Bone marrow aspirate smear: 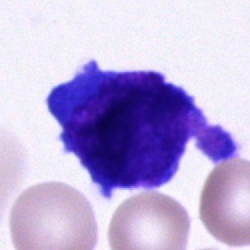Q: What is the morphological classification of this cell?
A: Unidentifiable cell.